Bone marrow aspirate smear:
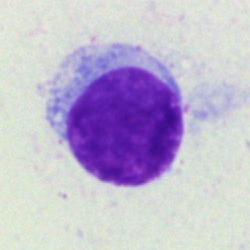
Classification — hairy cell.